Bone marrow aspirate smear; cropped around one cell.
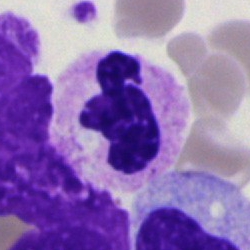 Cell type: polymorphonuclear neutrophil.